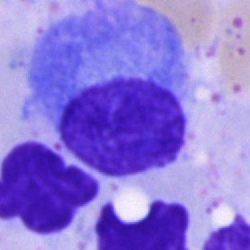

Q: Which cell type is shown here?
A: A plasmacyte.